Peripheral blood smear: 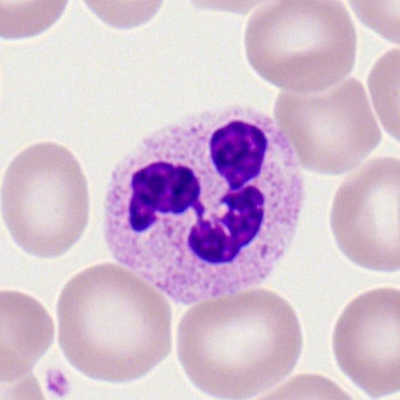Segmented neutrophil.